Cell of interest centered in the field. Bone marrow smear.
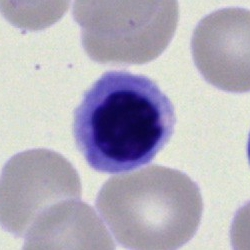 Cell — nucleated red blood cell.